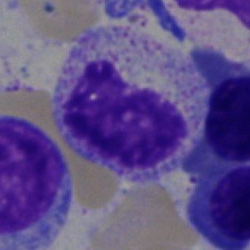Showing a neutrophil (band).